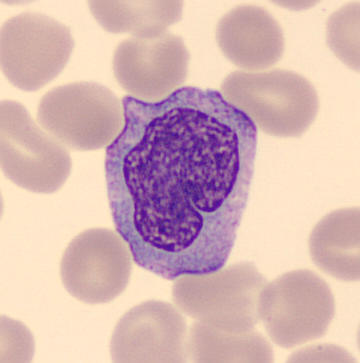Specimen: peripheral blood smear.
Morphological class: monocyte.
Lineage: myeloid.